Bone marrow smear.
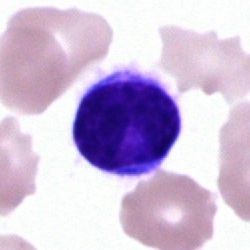

Cell type = lymphocyte.